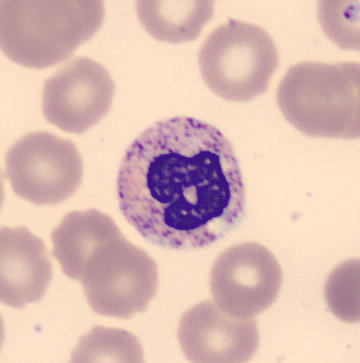 Morphology → stab cell.